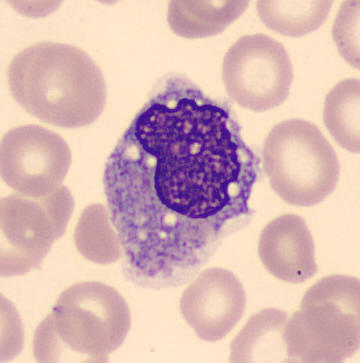
Morphology consistent with a monocyte.
Image: MGG-stained. Peripheral blood smear.